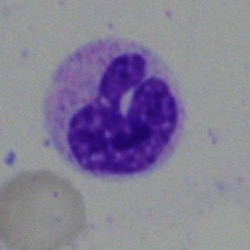

Morphological class = segmented neutrophil.